250×250; bone marrow smear — 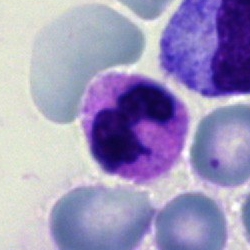 Classification = segmented neutrophil.